Bone marrow aspirate smear — 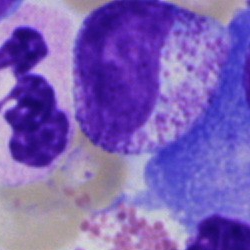
The cell is myelocyte.